Bone marrow aspirate smear.
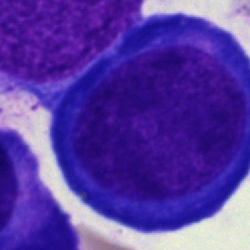Impression → proerythroblast.